Bone marrow aspirate smear
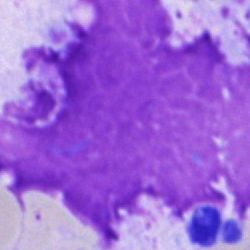 Q: What is shown here?
A: Artefact.